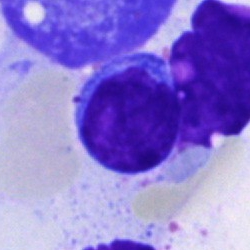 Morphology — lymphocyte.